Bone marrow smear.
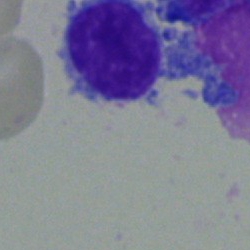
Showing a blast.